Brightfield, 100× oil-immersion objective; image size 400×400; peripheral blood film: 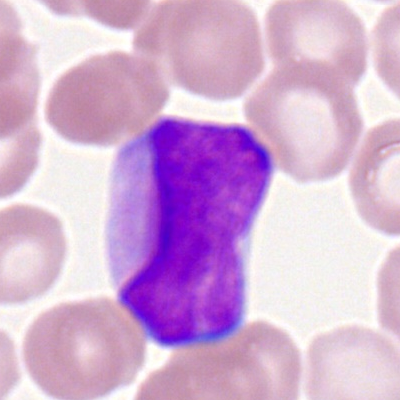A myeloblast.